Bone marrow aspirate smear · 250×250:
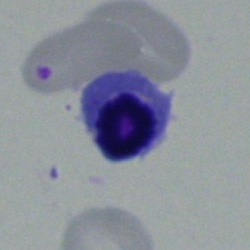 {"cell_type": "nucleated red cell"}